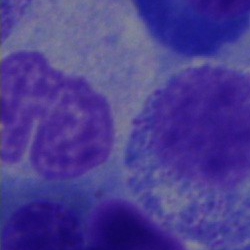

Specimen: bone marrow aspirate smear.
Cell type: myelocyte.
Lineage: myeloid.